Bone marrow smear. MGG-stained: 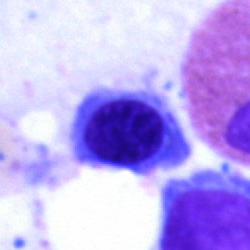Cell: nucleated red cell.